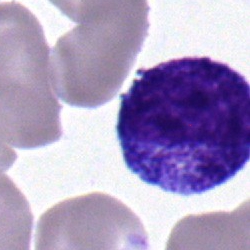 The classification is promyelocyte.